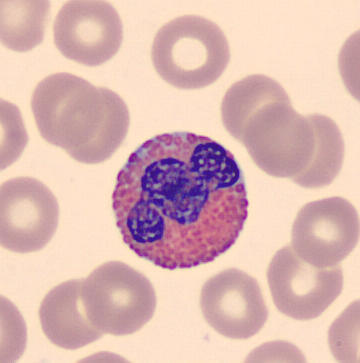
Image: Peripheral blood smear.
Q: What type of cell is this?
A: Eosinophil.